Romanowsky stain. Peripheral blood smear: 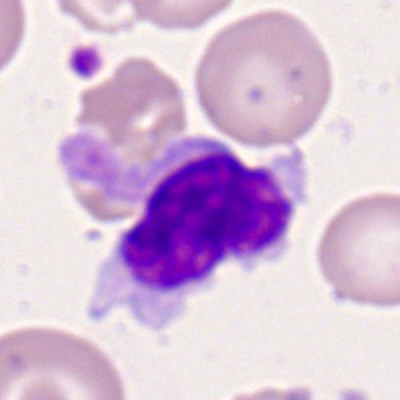
Specimen: peripheral blood film.
Cell type: lymphocyte.